250×250 px; 40× oil immersion; bone marrow aspirate smear.
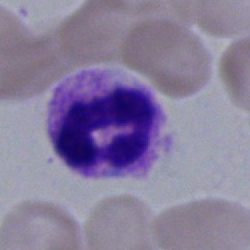

Morphology consistent with a segmented neutrophil.